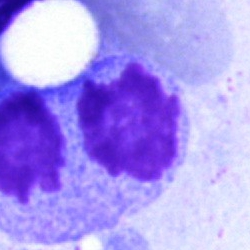 The cell type is artefact.